Bone marrow aspirate smear: 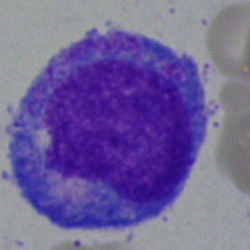 Q: What is shown here?
A: It is a progranulocyte.